Bone marrow smear:
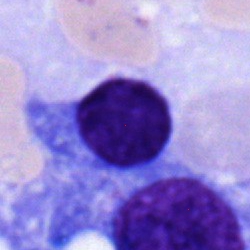 The cell shown is a lymphocyte.